Bone marrow smear: 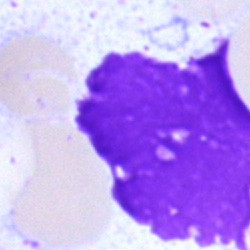

The cell shown is an artifact.